40× oil immersion · bone marrow aspirate smear.
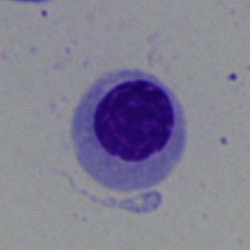

Erythroblast.